Field centered on one cell. Bone marrow aspirate smear: 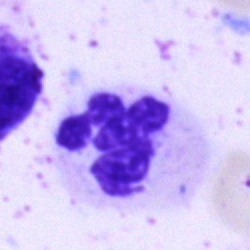Morphology → neutrophil (segmented).